Bone marrow smear; May-Grünwald-Giemsa stain — 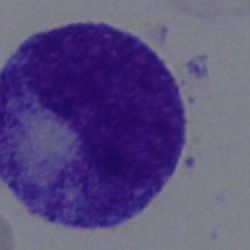
Specimen: bone marrow aspirate smear.
Morphological class: metamyelocyte.
Lineage: myeloid.